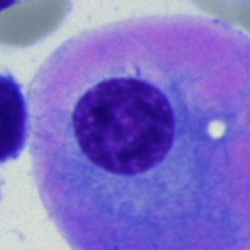Specimen: bone marrow aspirate smear.
Classification: plasma cell.
Lineage: lymphoid.